Bone marrow smear: 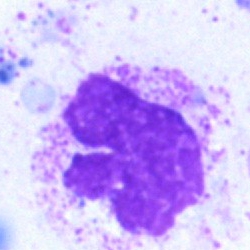
Cell: artifact.